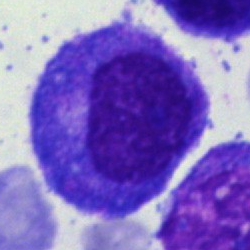
The morphological class is progranulocyte.